Bone marrow smear.
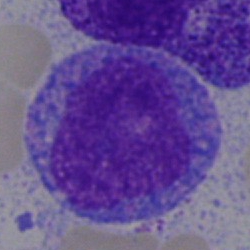Cell = promyelocyte.